100× objective, oil immersion. Peripheral blood film. Romanowsky-stained — 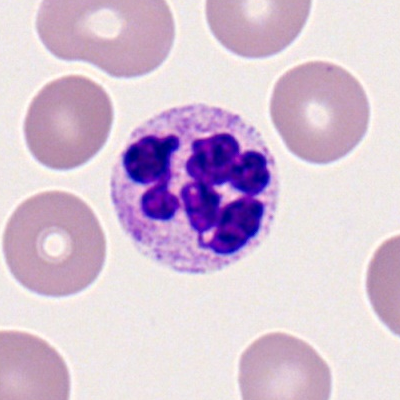 A segmented neutrophil.